Bone marrow smear
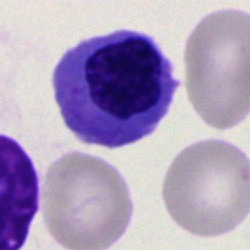Morphology consistent with an erythroblast.